Romanowsky-stained. 100× oil immersion, 14.14 px/µm. Peripheral blood film:
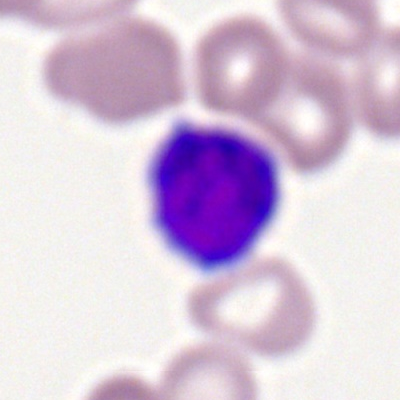

Showing a typical lymphocyte.